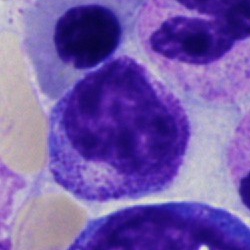
Showing a metamyelocyte.